Bone marrow aspirate smear:
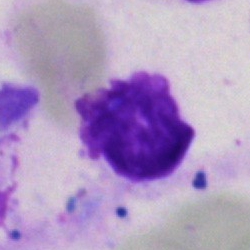The cell type is artifact.